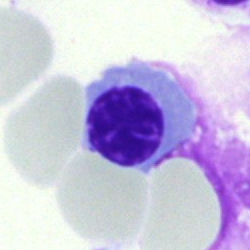 Specimen: bone marrow smear.
Cell type: normoblast.